Bone marrow smear. Pappenheim-stained
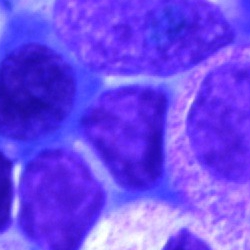Q: What is shown here?
A: Artefact.